MGG-stained. Bone marrow aspirate smear. Field centered on one cell — 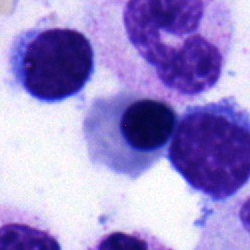 Q: Identify the cell.
A: It is an erythroblast.